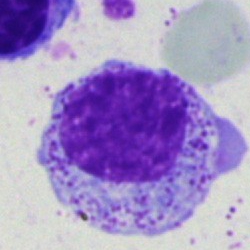 This is a myelocyte.